Bone marrow aspirate smear.
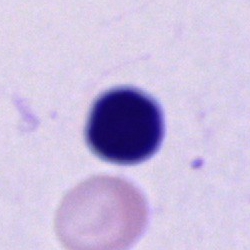Q: What is shown here?
A: An unidentifiable cell.